Bone marrow aspirate smear. 250×250 px.
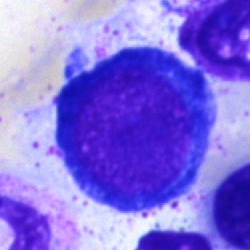

Cell type = pronormoblast.